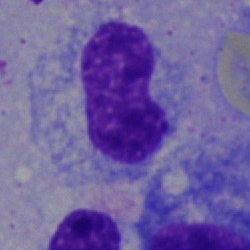

Neutrophil (band).